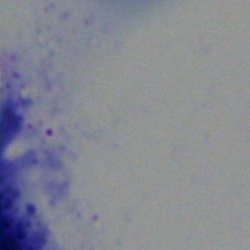 Cell type: artifact.